Single-cell crop · bone marrow aspirate smear · brightfield microscopy, 40× oil immersion.
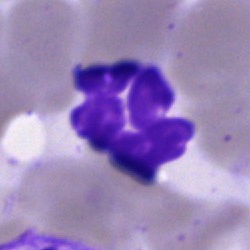

{"cell_type": "neutrophil (segmented)", "lineage": "myeloid"}